Bone marrow smear; MGG-stained; cell of interest centered in the field.
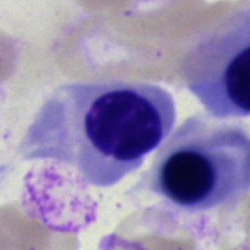
Specimen: bone marrow aspirate smear.
Cell: normoblast.
Lineage: erythroid.